Bone marrow aspirate smear · 250 by 250 pixels — 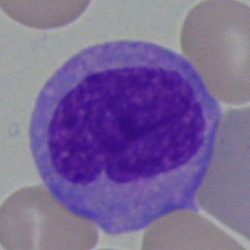Showing a monocyte.